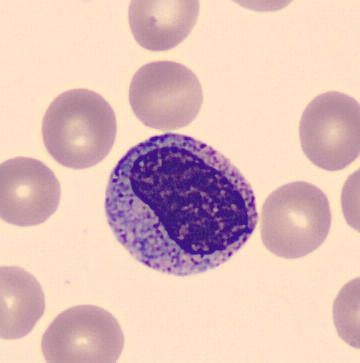This is a myelocyte.

Image: Peripheral blood smear.